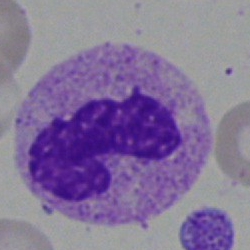This is a segmented neutrophil.